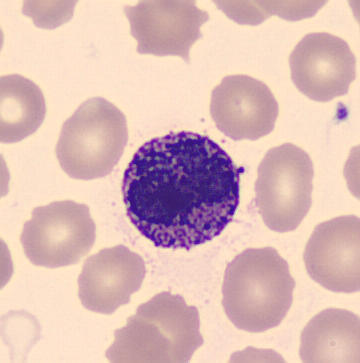 Specimen: peripheral blood film.
Cell type: basophil.
Lineage: myeloid.